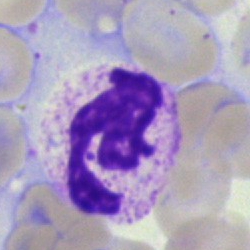 Specimen: bone marrow aspirate smear.
Morphological class: polymorphonuclear neutrophil.
Lineage: myeloid.